Bone marrow aspirate smear
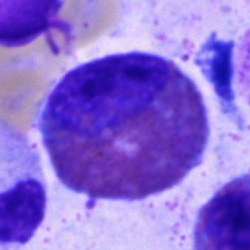
Specimen: bone marrow aspirate smear.
Morphological class: eosinophilic granulocyte.
Lineage: myeloid.